Bone marrow smear. Cropped around one cell — 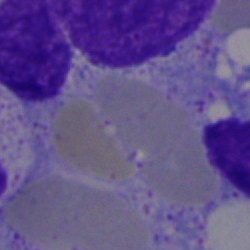
Q: What is shown here?
A: This is an artifact.